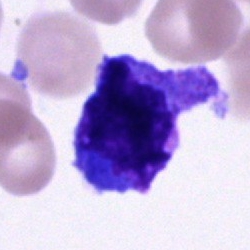Bone marrow aspirate smear, cell at the center — unidentifiable cell.